250×250 px. Bone marrow aspirate smear. May-Grünwald-Giemsa/Pappenheim stain:
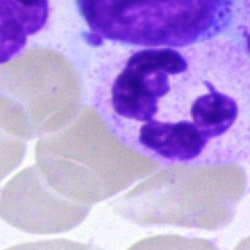Cell type: segmented neutrophil.